Bone marrow aspirate smear:
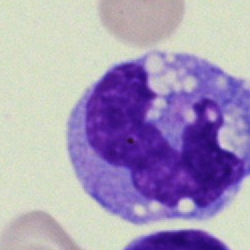

Monocyte.